Bone marrow aspirate smear — 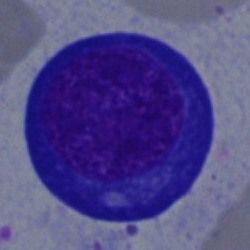
The cell shown is a pronormoblast.